Bone marrow smear: 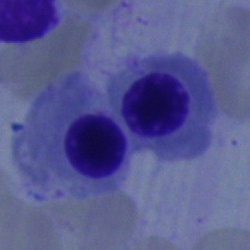Q: What cell is this?
A: It is a normoblast.